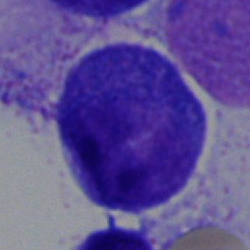
Q: Identify the cell.
A: This is a promyelocyte.